Peripheral blood film · cell of interest centered in the field:
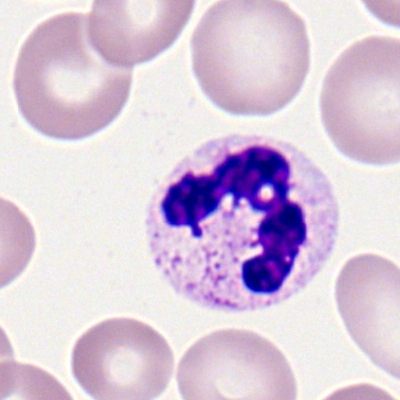
Specimen: peripheral blood smear.
Classification: neutrophil (segmented).
Lineage: myeloid.